Bone marrow smear — 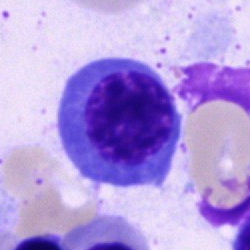 Impression → erythroblast.